Bone marrow aspirate smear
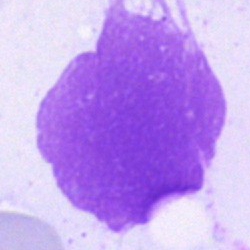
Artifact.